Bone marrow aspirate smear — 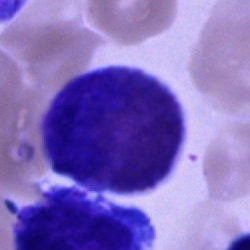
Morphological class = eosinophil.